Bone marrow aspirate smear.
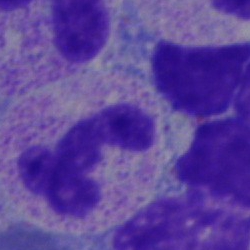

Q: What is shown here?
A: It is a neutrophil (segmented).